Pappenheim-stained; bone marrow aspirate smear; 40× objective, oil immersion.
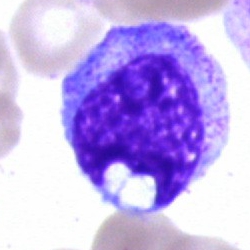Q: Which cell type is shown here?
A: This is a progranulocyte.